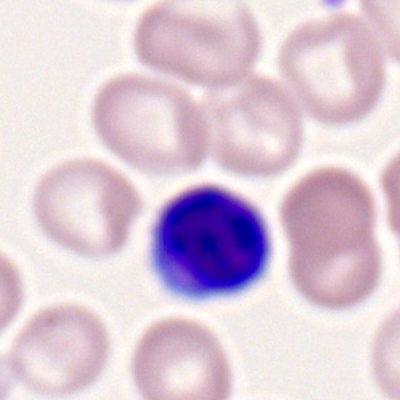 A lymphocyte on a peripheral blood smear.